Bone marrow aspirate smear. Cropped around one cell
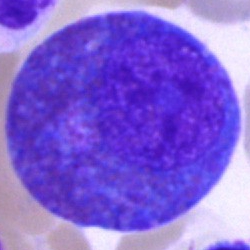
This is an eosinophilic granulocyte.